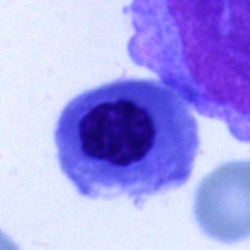
Morphological class: nucleated red cell.